Brightfield, 100× oil-immersion objective · peripheral blood film · Romanowsky-stained.
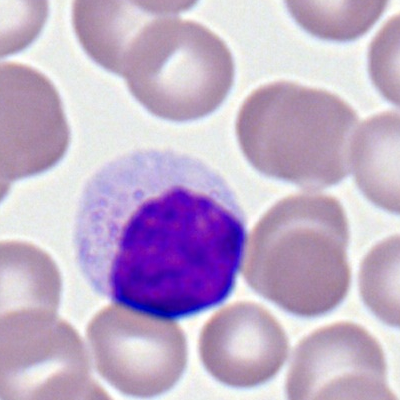

Showing a lymphocyte.